Bone marrow aspirate smear.
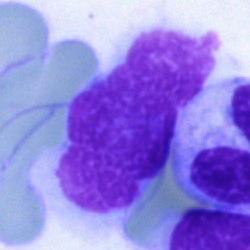

Impression — artifact.